Cell of interest centered in the field. 250 by 250 pixels. Bone marrow smear — 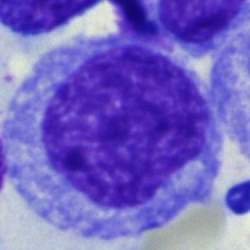

The classification is blast cell.